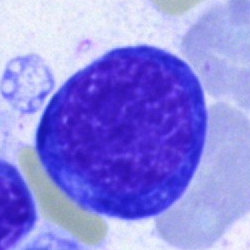

{"cell_type": "nucleated red cell"}